Cropped around one cell; bone marrow aspirate smear; brightfield microscopy, 40× oil immersion:
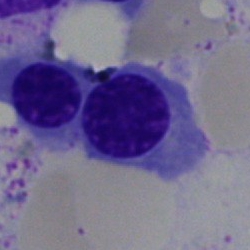Classification = nucleated red blood cell.